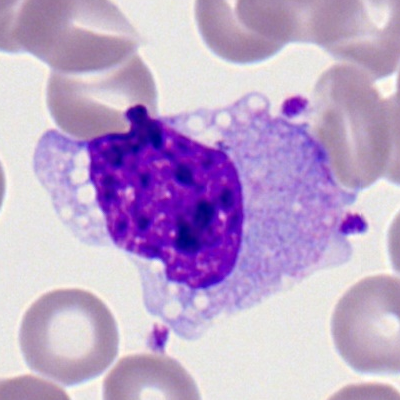
Morphology → monocyte.